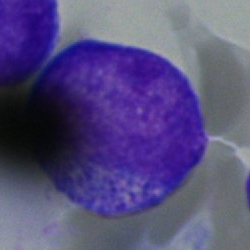
Cell type — blast cell.